Bone marrow aspirate smear — 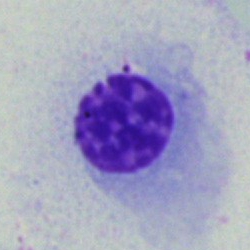The cell type is nucleated red cell.